Bone marrow smear. Field centered on one cell. Pappenheim-stained: 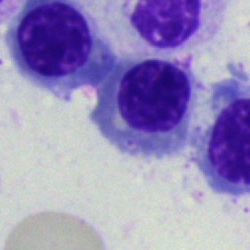Morphology consistent with a nucleated red cell.